Image size 250×250; bone marrow aspirate smear; May-Grünwald-Giemsa stain: 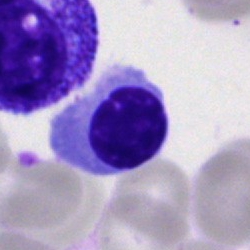The morphological class is normoblast.